Romanowsky stain. Peripheral blood film. Brightfield, 100× oil-immersion objective
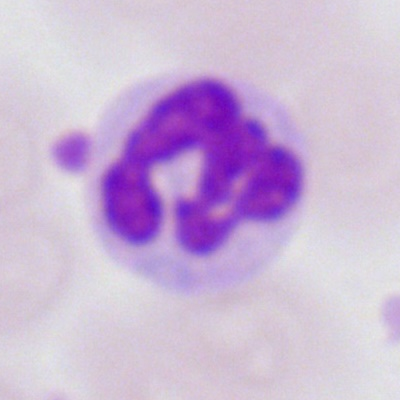

The cell type is segmented neutrophil.